Bone marrow aspirate smear. 40× oil immersion:
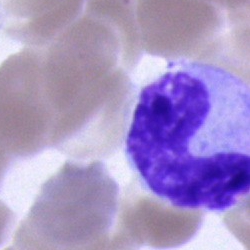 Q: What is shown here?
A: It is a band-form neutrophil.